Brightfield, 40× oil-immersion objective; bone marrow aspirate smear; 250 by 250 pixels: 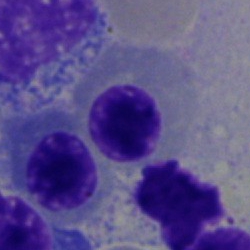Morphology consistent with a nucleated red cell.